Bone marrow aspirate smear. 40× oil immersion. 250 by 250 pixels.
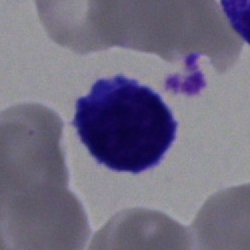The cell is lymphocyte.